Bone marrow aspirate smear: 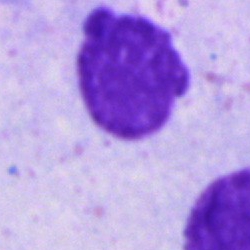Q: What is shown here?
A: This is an artifact.